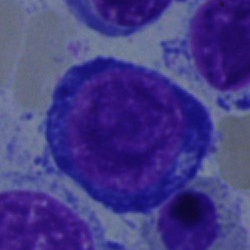 Bone marrow smear showing a pronormoblast.